Bone marrow aspirate smear:
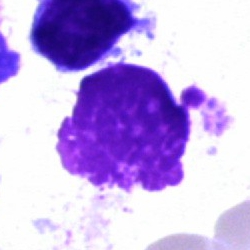 Classification — artifact.